Pappenheim-stained. Bone marrow aspirate smear:
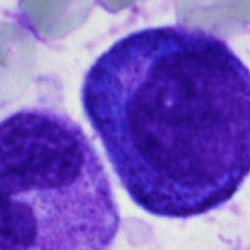Classification: progranulocyte.